40× oil immersion · bone marrow smear:
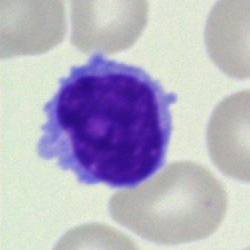
Specimen: bone marrow smear.
Cell: lymphocyte.